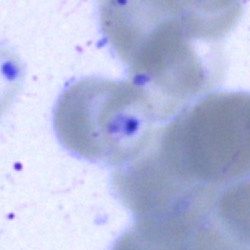
{"cell_type": "artefact"}